Peripheral blood film; image size 400×400:
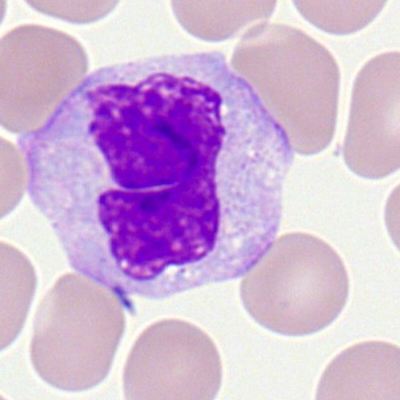

Morphology consistent with a monocyte.